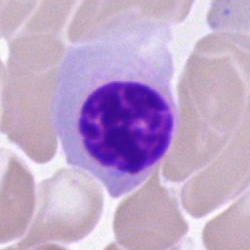

Cell type: normoblast.